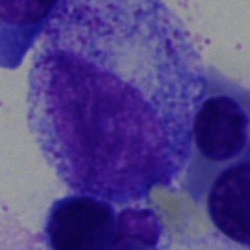The morphological class is progranulocyte.